Brightfield microscopy, 40× oil immersion; bone marrow smear; 250×250
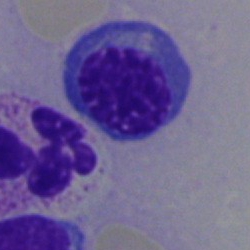 Q: What is the morphological classification of this cell?
A: It is a nucleated red blood cell.